Bone marrow smear — 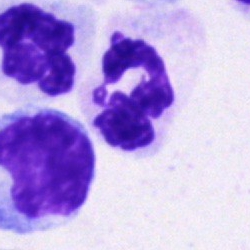

Q: What is the morphological classification of this cell?
A: This is a neutrophil (segmented).